May-Grünwald-Giemsa/Pappenheim stain · bone marrow smear
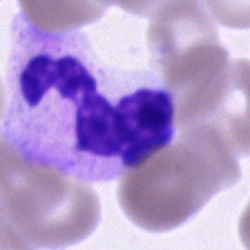 Cell = segmented neutrophil.